Bone marrow smear. Pappenheim-stained:
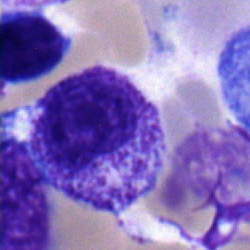

Cell: myelocyte.